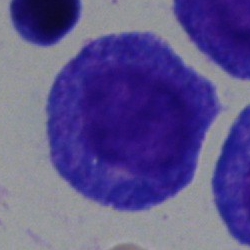Q: Identify the cell.
A: This is a promyelocyte.